Pappenheim-stained; bone marrow smear — 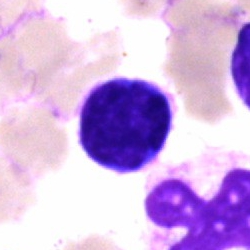

Q: Identify the cell.
A: Lymphocyte.